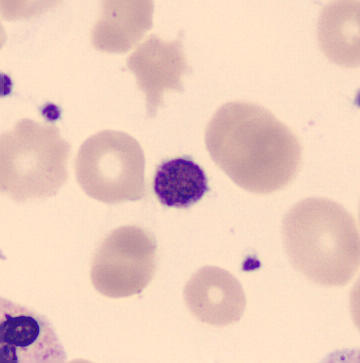Identified as a thrombocyte.